Bone marrow aspirate smear
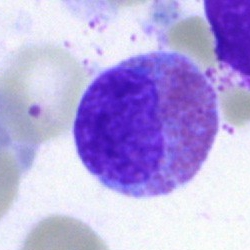

Morphology consistent with an eosinophil.